Brightfield, 40× oil-immersion objective; bone marrow aspirate smear — 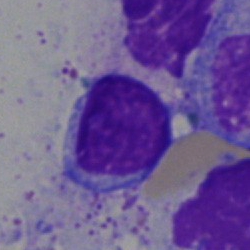

Cell — lymphocyte.